Image size 250×250. Bone marrow aspirate smear.
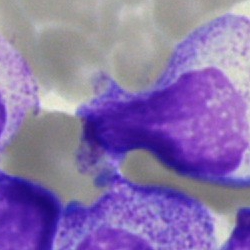Q: What is the morphological classification of this cell?
A: A promyelocyte.